Bone marrow aspirate smear · MGG-stained.
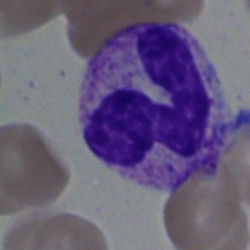
Morphology — neutrophil (band).